Bone marrow smear — 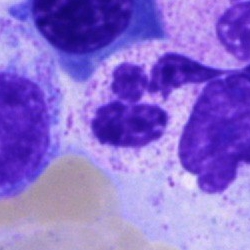 Neutrophil (segmented).